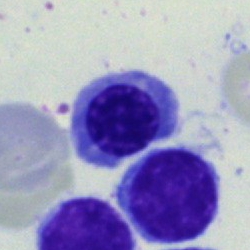 Morphology → nucleated red blood cell.